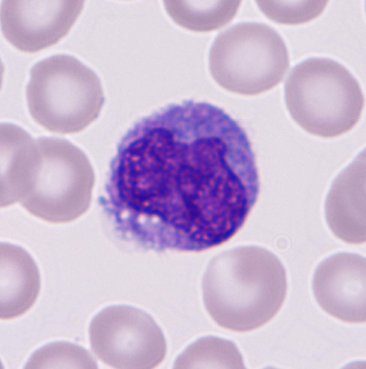
Impression → monocyte. Acquisition: MGG-stained. Peripheral blood smear.